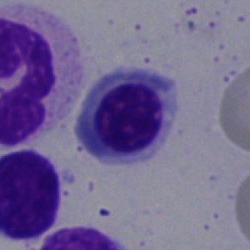
{"cell_type": "nucleated red blood cell", "lineage": "erythroid"}